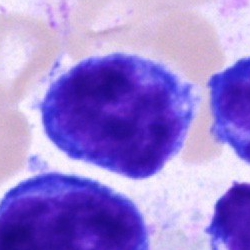 A blast.